Field centered on one cell. Bone marrow smear. Brightfield, 40× oil-immersion objective
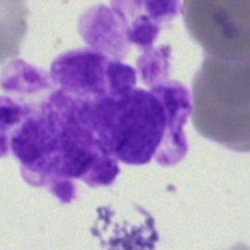Q: What is shown here?
A: An artifact.